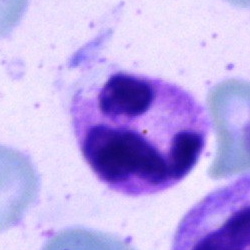Showing a neutrophil (segmented).